Bone marrow aspirate smear
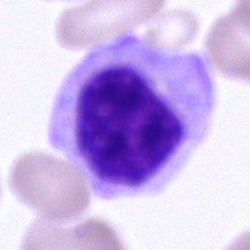

Q: What is shown here?
A: An unidentifiable cell.